Bone marrow smear:
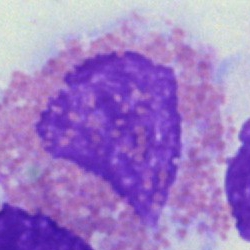
Q: What is the morphological classification of this cell?
A: It is an eosinophil.